Bone marrow aspirate smear: 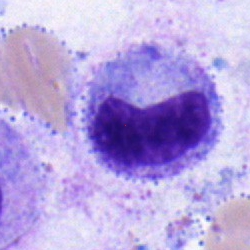

Cell at the center identified as a metamyelocyte.